Bone marrow smear: 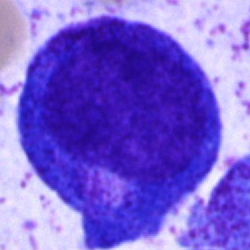Cell at the center identified as a promyelocyte.